Bone marrow smear: 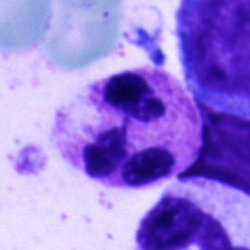 Cell = polymorphonuclear neutrophil.